Bone marrow aspirate smear · 250×250:
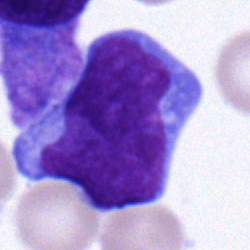 Showing a blast cell.